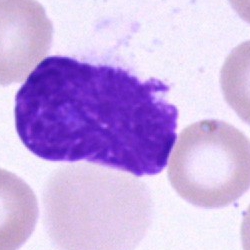The classification is artefact.